Cell of interest centered in the field · bone marrow aspirate smear · brightfield microscopy, 40× oil immersion:
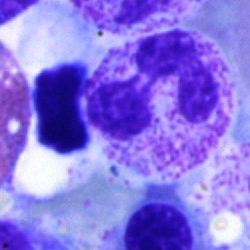 The cell shown is a polymorphonuclear neutrophil.